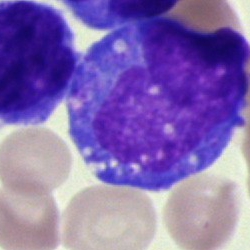
Bone marrow aspirate smear, cell at the center — blast.